Bone marrow smear. Cropped around one cell — 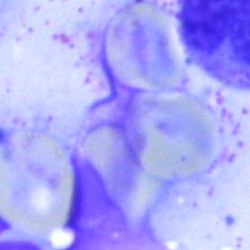
Classification — artefact.